Cell of interest centered in the field. Bone marrow aspirate smear:
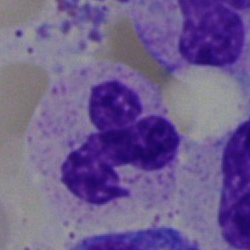 Q: What type of cell is this?
A: Segmented neutrophil.